Bone marrow smear:
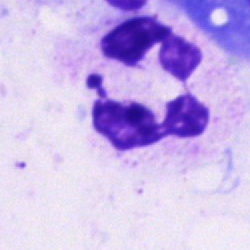 Showing a polymorphonuclear neutrophil.